Bone marrow smear.
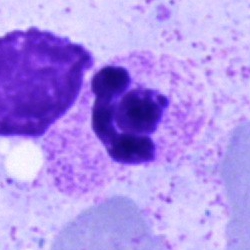 Specimen: bone marrow smear.
Cell type: polymorphonuclear neutrophil.
Lineage: myeloid.